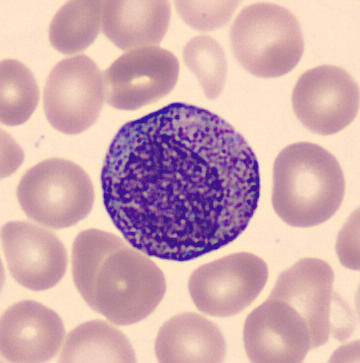
Image: MGG stain · peripheral blood smear. The cell shown is a progranulocyte.